Bone marrow aspirate smear: 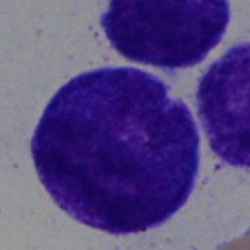Showing a promyelocyte.